Bone marrow aspirate smear: 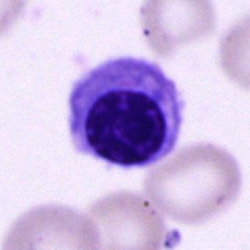The cell shown is an erythroblast.